Field centered on one cell. 40× objective, oil immersion. Bone marrow aspirate smear — 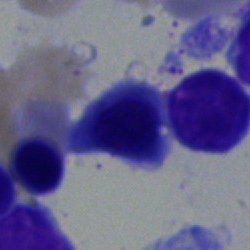 The cell shown is an erythroblast.